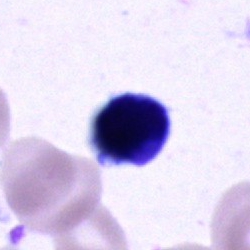Q: What cell is this?
A: Unidentifiable cell.